Bone marrow smear.
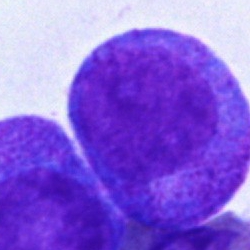 Specimen: bone marrow aspirate smear.
Classification: promyelocyte.
Lineage: myeloid.